Bone marrow aspirate smear.
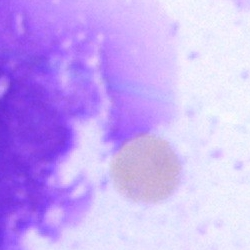 Specimen: bone marrow aspirate smear.
Cell: artifact.